Bone marrow smear; brightfield microscopy, 40× oil immersion:
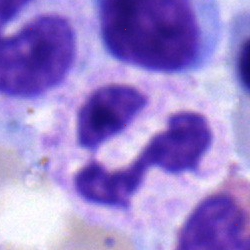

Cell type — segmented neutrophil.